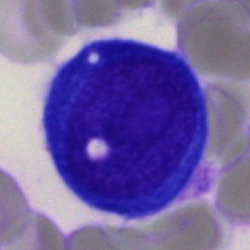Blast cell.